Bone marrow smear — 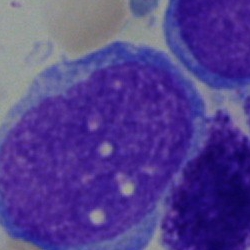
Showing a blast cell.